Bone marrow aspirate smear
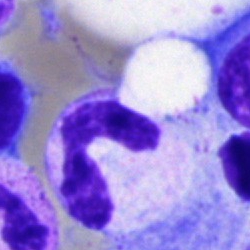 Q: What type of cell is this?
A: This is a neutrophil (segmented).